Bone marrow smear; field centered on one cell
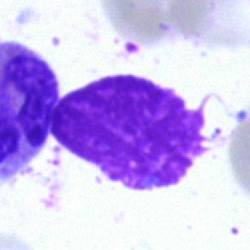The cell type is artifact.